Bone marrow smear. Field centered on one cell: 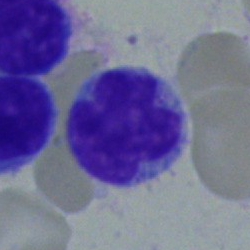 Morphology — monocyte.